Cell of interest centered in the field · 100× oil immersion · peripheral blood smear
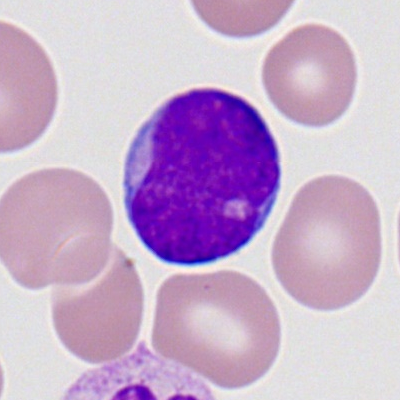Q: What cell is this?
A: This is a myeloid blast.